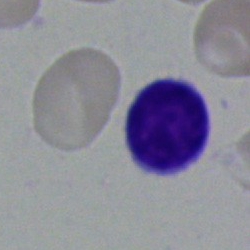
Specimen: bone marrow smear.
Morphological class: lymphocyte.